Cropped around one cell; bone marrow aspirate smear; 40× objective, oil immersion — 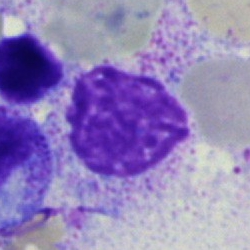
Artifact.